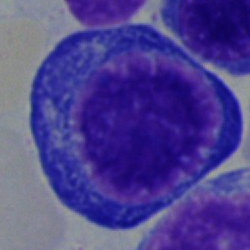 A proerythroblast on a bone marrow smear.